Bone marrow aspirate smear · MGG-stained · cell of interest centered in the field
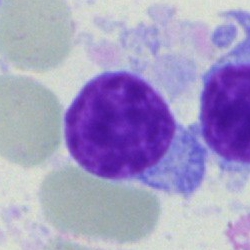 Q: What cell is this?
A: This is a lymphocyte.